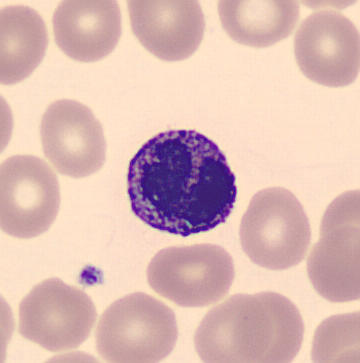Cell type: basophilic granulocyte.

Acquisition: Peripheral blood film · 360×363 · MGG stain.